Peripheral blood smear — 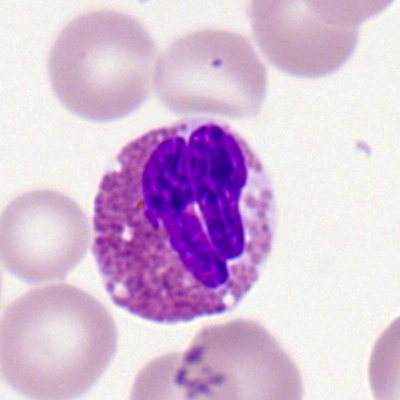 Specimen: peripheral blood smear.
Cell: eosinophil.